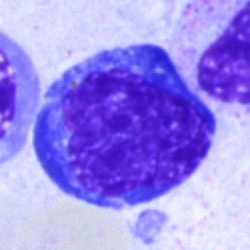

Morphological class: normoblast.